Bone marrow aspirate smear: 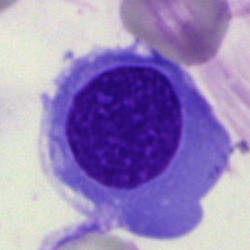Classification = nucleated red blood cell.